Bone marrow smear; cropped around one cell; May-Grünwald-Giemsa stain: 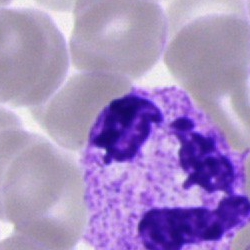Q: What is shown here?
A: It is a segmented neutrophil.